Bone marrow smear
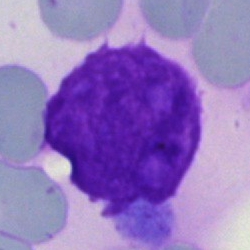 Q: What is shown here?
A: This is an artefact.